Cell of interest centered in the field; brightfield, 40× oil-immersion objective; bone marrow smear — 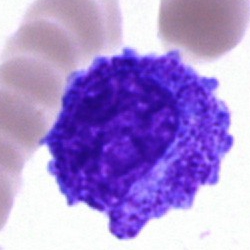
Cell type: progranulocyte.